250×250 px; bone marrow smear
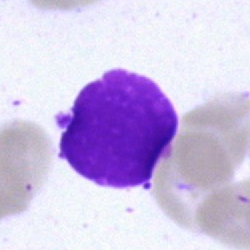Q: What is shown here?
A: This is an artifact.